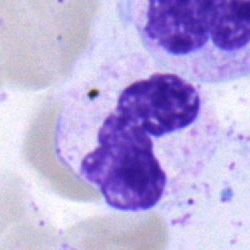
Morphology consistent with a polymorphonuclear neutrophil.